Bone marrow aspirate smear
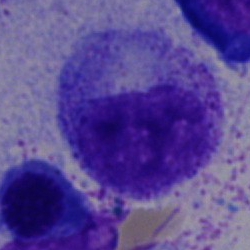

Q: What is the morphological classification of this cell?
A: This is a metamyelocyte.